Bone marrow smear
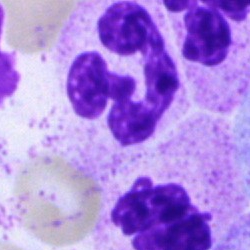This is a segmented neutrophil.